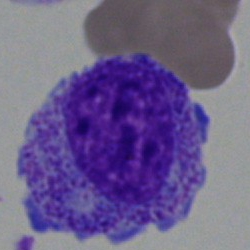 Morphology → myelocyte.